250×250 px · bone marrow aspirate smear — 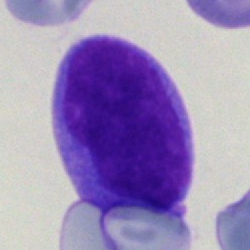 The classification is blast.